250 by 250 pixels. Bone marrow aspirate smear
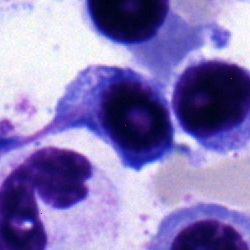A lymphocyte.